Bone marrow aspirate smear · 250 by 250 pixels · brightfield, 40× oil-immersion objective.
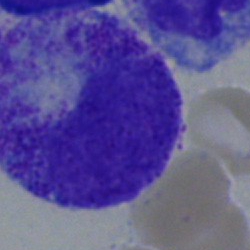Myelocyte.